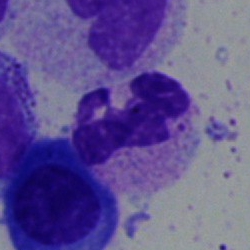

Cell at the center identified as a polymorphonuclear neutrophil.